Bone marrow aspirate smear — 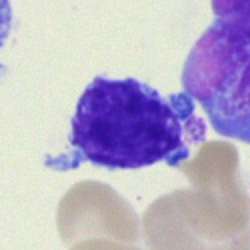 Morphological class: lymphocyte.